Bone marrow aspirate smear — 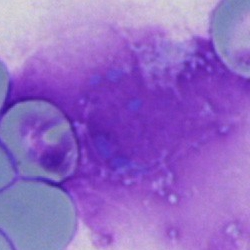

The morphological class is artefact.